Bone marrow smear: 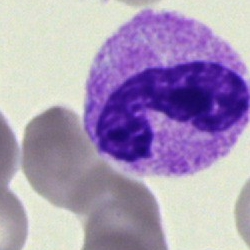Polymorphonuclear neutrophil.